Image size 400×400. Peripheral blood film — 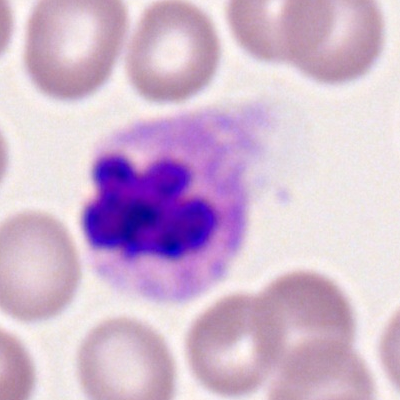

Neutrophil (segmented).